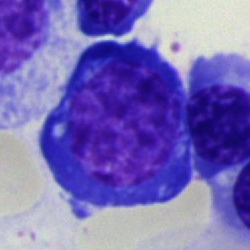Single-cell crop from a bone marrow smear: proerythroblast.